Bone marrow aspirate smear: 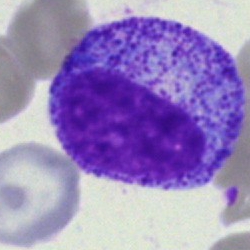

Specimen: bone marrow smear.
Cell: myelocyte.